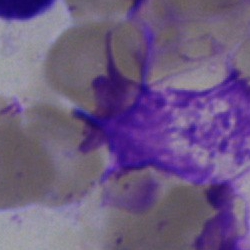

Specimen: bone marrow aspirate smear.
Morphological class: artefact.